Bone marrow aspirate smear
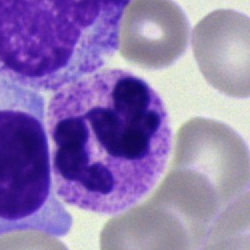 The cell shown is a polymorphonuclear neutrophil.